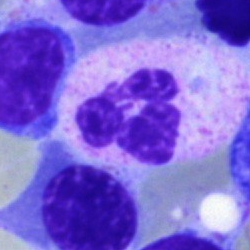 Q: What cell is this?
A: A polymorphonuclear neutrophil.